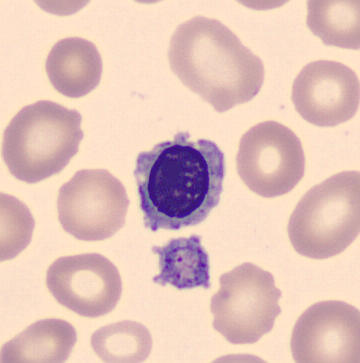Peripheral blood smear showing a normoblast.